Bone marrow aspirate smear; May-Grünwald-Giemsa/Pappenheim stain:
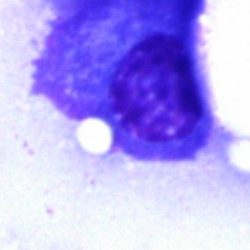 Cell at the center identified as a plasmacyte.